Peripheral blood film.
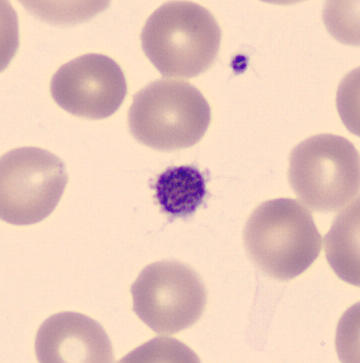Morphological class = platelet.